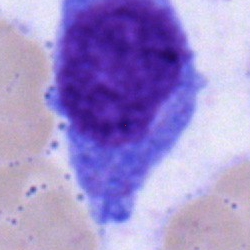 Single-cell crop from a bone marrow smear: blast.